40× oil immersion · bone marrow aspirate smear — 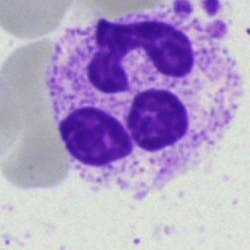
Morphological class — polymorphonuclear neutrophil.